Bone marrow smear: 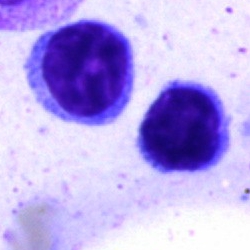Specimen: bone marrow smear.
Morphological class: lymphocyte.
Lineage: lymphoid.